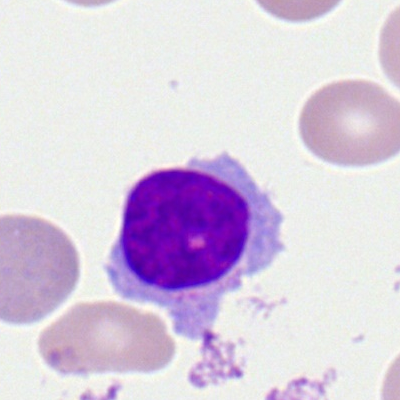 {"cell_type": "lymphocyte"}